Bone marrow smear — 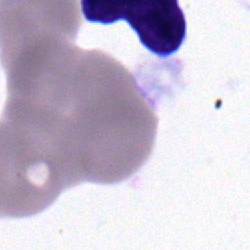Cell at the center identified as a lymphocyte.